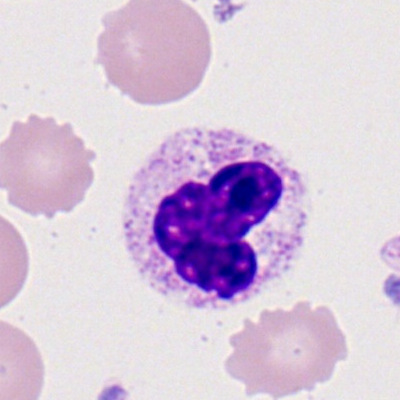 Showing a segmented neutrophil.